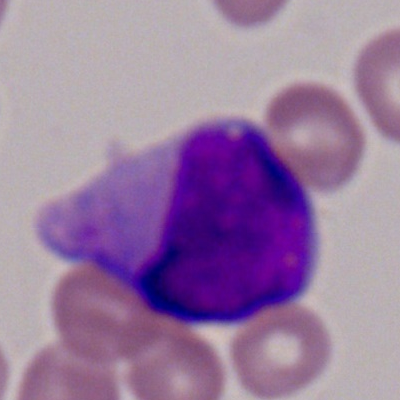Cell type = myeloblast.